Bone marrow smear. Brightfield microscopy, 40× oil immersion
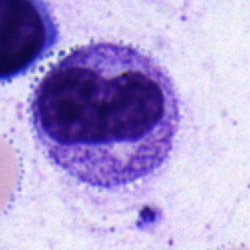
A metamyelocyte.